May-Grünwald-Giemsa/Pappenheim stain; bone marrow aspirate smear; 250×250
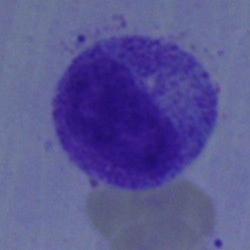Morphological class — myelocyte.